40× oil immersion · MGG-stained · bone marrow smear:
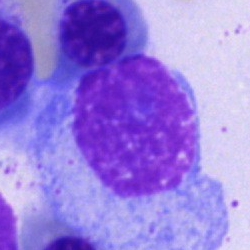
{"cell_type": "plasma cell"}